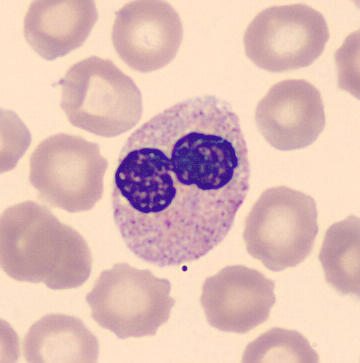 Peripheral blood film. May-Grünwald-Giemsa-stained. Cropped around one cell.

Q: What is shown here?
A: It is a neutrophil (segmented).